Brightfield, 40× oil-immersion objective · bone marrow aspirate smear · image size 250×250.
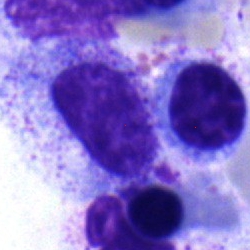Cell at the center identified as a myelocyte.